Bone marrow aspirate smear:
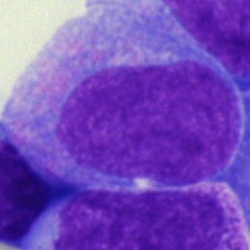
Morphological class: promyelocyte.